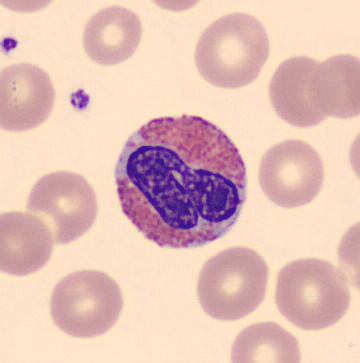Q: What is this?
A: Eosinophil.

Peripheral blood film.